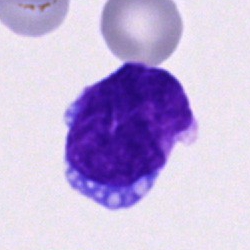The cell type is blast.